Bone marrow smear: 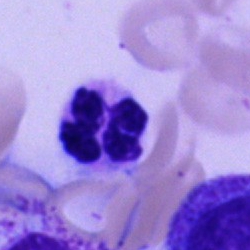

Specimen: bone marrow smear.
Cell: segmented neutrophil.